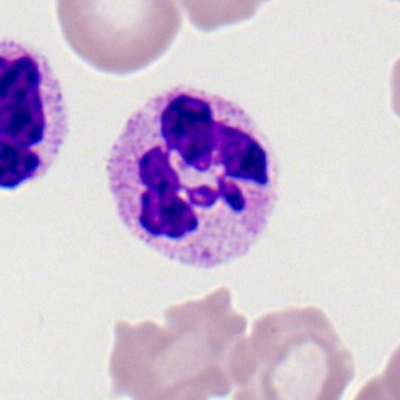

Q: What type of cell is this?
A: A segmented neutrophil.